250 by 250 pixels. Bone marrow smear.
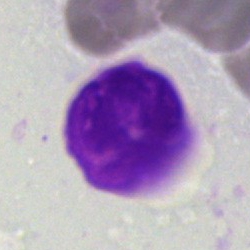

Q: What is shown here?
A: An artefact.